Bone marrow smear. Cropped around one cell
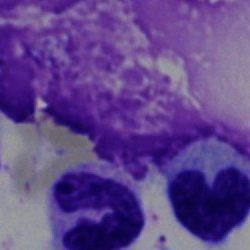
Showing an artefact.